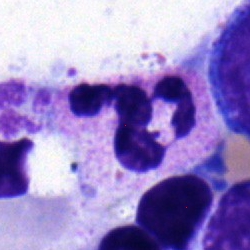

Cell type = neutrophil (segmented).